Bone marrow smear — 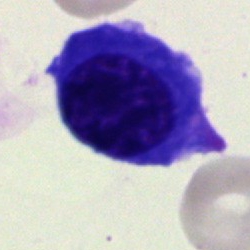 {"cell_type": "nucleated red blood cell", "lineage": "erythroid"}